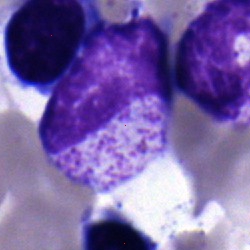

Morphology → myelocyte.